Image size 250×250; bone marrow aspirate smear:
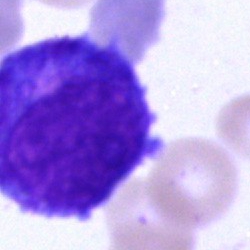

Showing a promyelocyte.